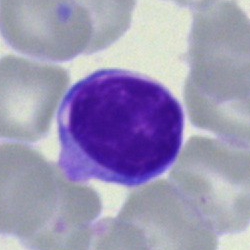

Specimen: bone marrow smear.
Morphological class: lymphocyte.
Lineage: lymphoid.